Bone marrow aspirate smear. 40× objective, oil immersion. Field centered on one cell:
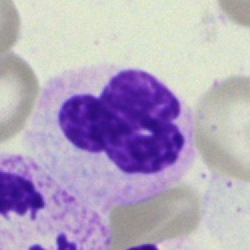Specimen: bone marrow smear.
Morphological class: polymorphonuclear neutrophil.
Lineage: myeloid.